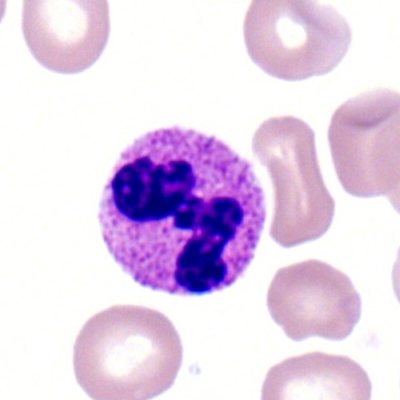

Impression — neutrophil (segmented).